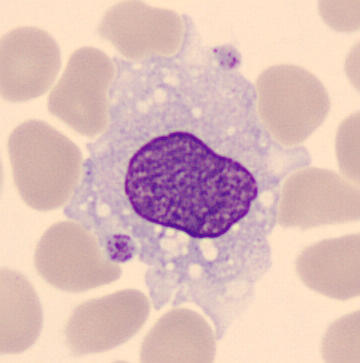
Impression — monocyte.